Bone marrow aspirate smear · 250 by 250 pixels
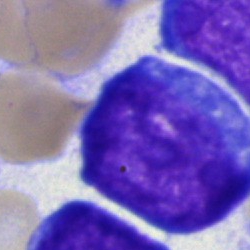Morphology — blast.